Bone marrow smear:
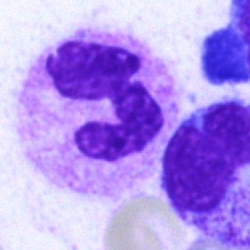 Neutrophil (segmented).